Bone marrow aspirate smear — 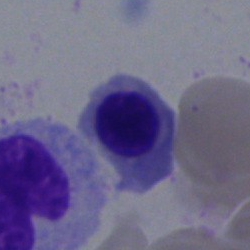

The classification is erythroblast.